Peripheral blood smear — 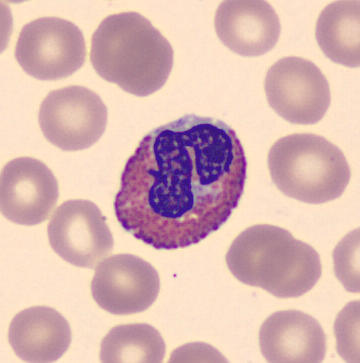 {"cell_type": "eosinophil"}